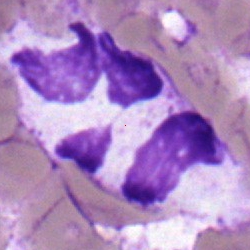Impression — segmented neutrophil.